Bone marrow aspirate smear; brightfield microscopy, 40× oil immersion:
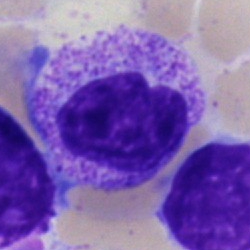
Specimen: bone marrow smear.
Morphological class: metamyelocyte.
Lineage: myeloid.